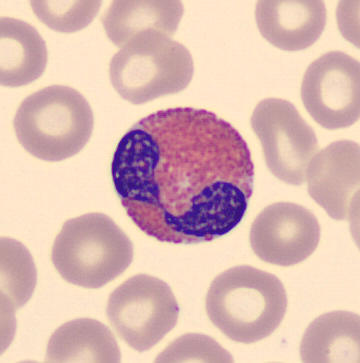Peripheral blood film · May-Grünwald-Giemsa-stained.
Morphology consistent with an eosinophilic granulocyte.